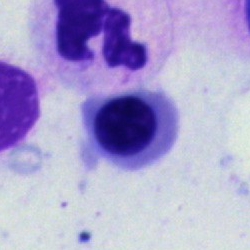Q: Which cell type is shown here?
A: It is a nucleated red blood cell.